Bone marrow smear; field centered on one cell; 250 by 250 pixels — 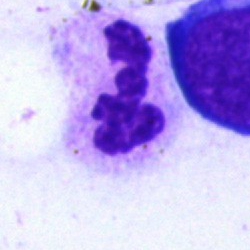

Specimen: bone marrow aspirate smear.
Cell type: polymorphonuclear neutrophil.